Imaged on a CellaVision DM96 analyser. Peripheral blood film: 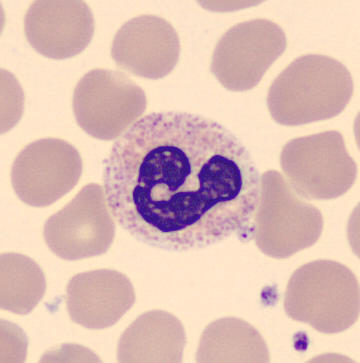 Morphology consistent with a neutrophil (segmented).